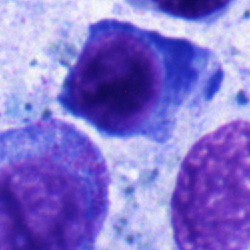The morphological class is plasma cell.